Bone marrow smear
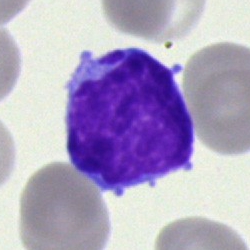This is a blast.